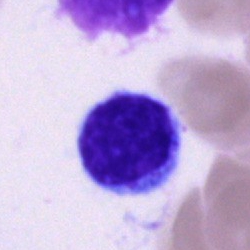 Morphology → lymphocyte.